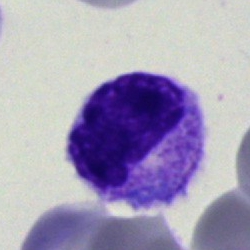

{"cell_type": "myelocyte", "lineage": "myeloid"}